Bone marrow aspirate smear — 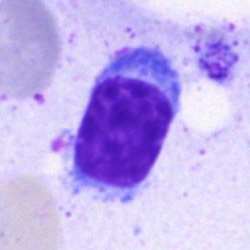

Showing a lymphocyte.